Bone marrow aspirate smear
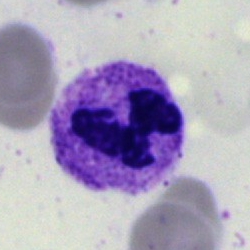 Morphological class: polymorphonuclear neutrophil.